Bone marrow smear. May-Grünwald-Giemsa stain: 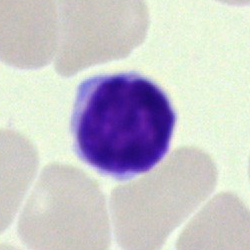
Q: What is shown here?
A: A lymphocyte.